Pappenheim-stained. Bone marrow aspirate smear. Brightfield microscopy, 40× oil immersion: 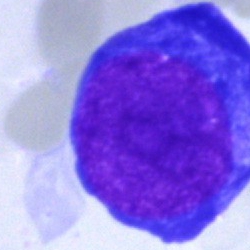 Specimen: bone marrow smear.
Classification: proerythroblast.